Bone marrow smear: 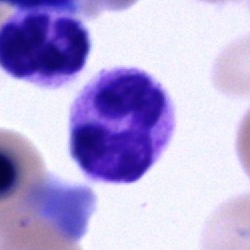 Morphological class: neutrophil (segmented).